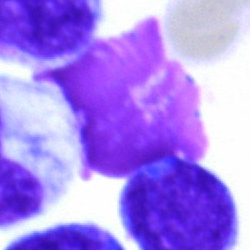 Cell type — artifact.